Bone marrow smear — 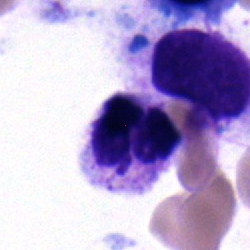 Specimen: bone marrow aspirate smear.
Morphological class: polymorphonuclear neutrophil.
Lineage: myeloid.